Cell of interest centered in the field; bone marrow aspirate smear.
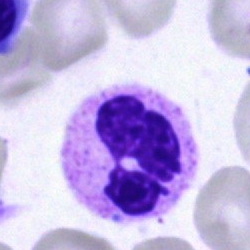
This is a polymorphonuclear neutrophil.